250×250 px · bone marrow smear.
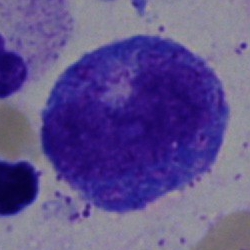 Cell at the center identified as a promyelocyte.